Bone marrow aspirate smear.
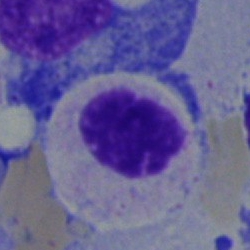

The cell is myelocyte.